Bone marrow smear.
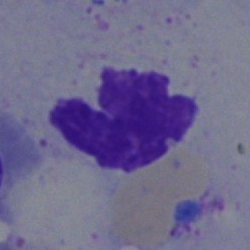

Showing an artefact.